Bone marrow smear. May-Grünwald-Giemsa/Pappenheim stain:
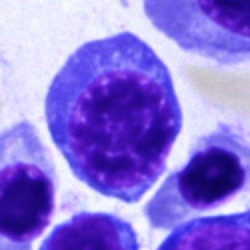Q: Which cell type is shown here?
A: A nucleated red blood cell.